250×250. Bone marrow aspirate smear:
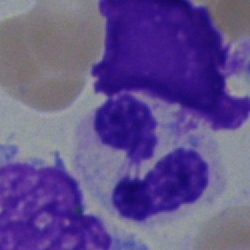
Cell type = segmented neutrophil.